100× oil immersion, 14.14 px/µm · field centered on one cell · peripheral blood film
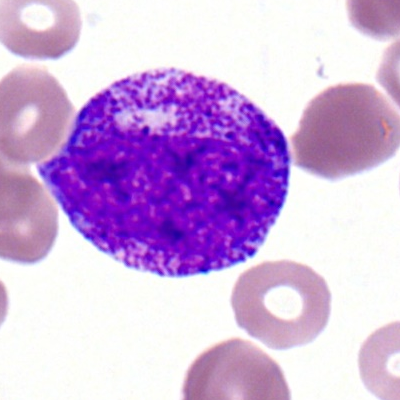

Specimen: peripheral blood smear.
Cell type: progranulocyte.
Lineage: myeloid.